Bone marrow aspirate smear
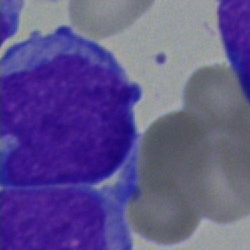The cell shown is a blast.